Bone marrow aspirate smear
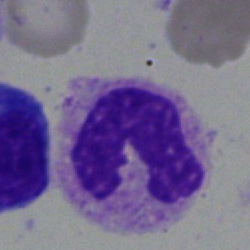
Q: Identify the cell.
A: A band-form neutrophil.